May-Grünwald-Giemsa stain. 250×250. Bone marrow smear
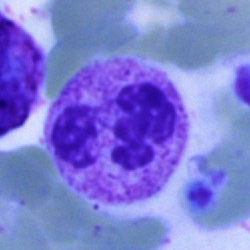

Showing a polymorphonuclear neutrophil.